Bone marrow aspirate smear · 250×250 px · brightfield microscopy, 40× oil immersion.
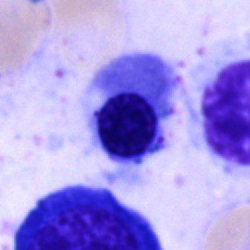
Impression → nucleated red blood cell.